Bone marrow aspirate smear · brightfield microscopy, 40× oil immersion: 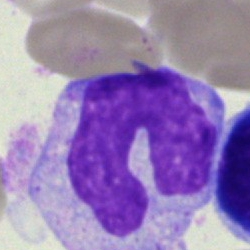
Cell at the center identified as a monocyte.